Bone marrow aspirate smear. Image size 250×250
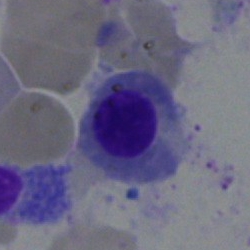The cell type is erythroblast.